Bone marrow smear — 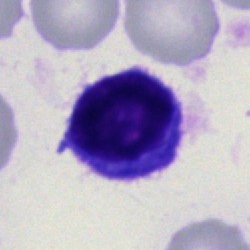
Impression — lymphocyte.